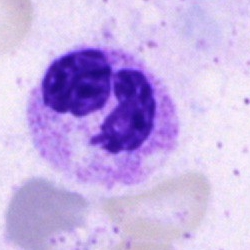

Morphology → neutrophil (segmented).